Bone marrow aspirate smear: 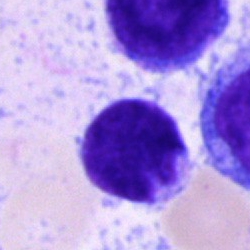

Blast cell.